Bone marrow aspirate smear:
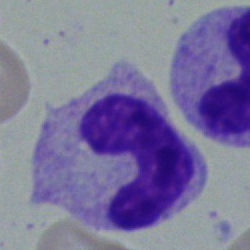Neutrophil (band).